Brightfield microscopy, 40× oil immersion · bone marrow aspirate smear · 250×250: 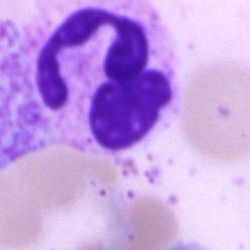Morphological class — segmented neutrophil.